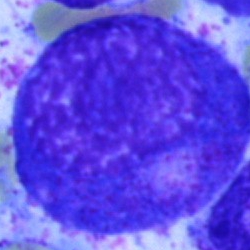
Cell at the center identified as a progranulocyte.